Bone marrow smear. Cell of interest centered in the field — 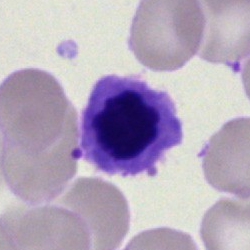
This is a nucleated red blood cell.